Single-cell crop · bone marrow smear — 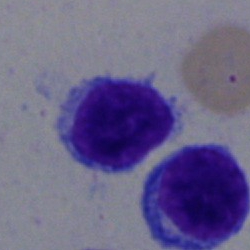The cell is lymphocyte.